May-Grünwald-Giemsa/Pappenheim stain. Bone marrow aspirate smear. Brightfield, 40× oil-immersion objective:
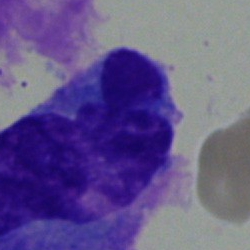

Morphology consistent with a plasma cell.